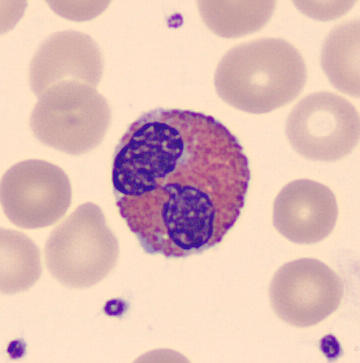Peripheral blood film, cell at the center — eosinophil.